May-Grünwald-Giemsa/Pappenheim stain; bone marrow smear; single-cell crop.
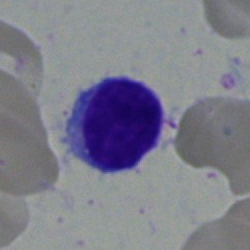

Q: What is shown here?
A: It is a lymphocyte.